Peripheral blood film — 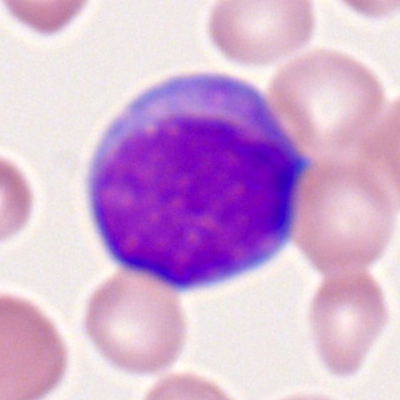Cell type: myeloid blast.